Bone marrow smear: 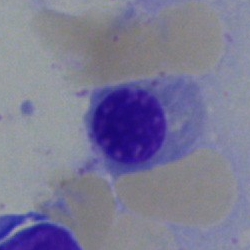
Nucleated red blood cell.